40× objective, oil immersion · bone marrow aspirate smear
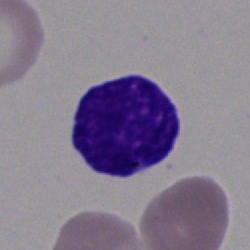 This is a blast cell.